40× objective, oil immersion; bone marrow aspirate smear
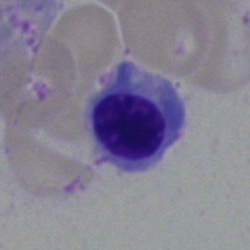

Specimen: bone marrow aspirate smear.
Cell type: normoblast.
Lineage: erythroid.